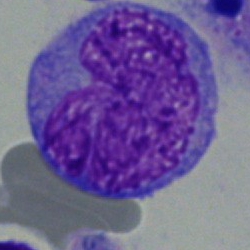Q: Which cell type is shown here?
A: A blast.